Field centered on one cell · bone marrow aspirate smear:
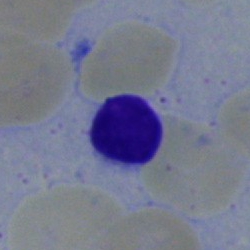

This is a lymphocyte.